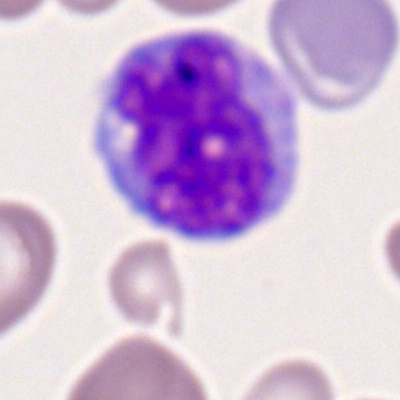
Single-cell crop from a peripheral blood smear: monocyte.